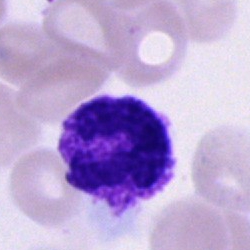
Impression → segmented neutrophil.